Bone marrow aspirate smear. May-Grünwald-Giemsa/Pappenheim stain. 40× oil immersion
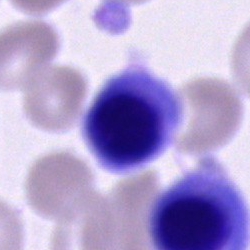

Classification: erythroblast.